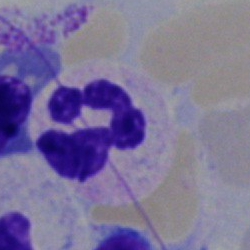The cell is segmented neutrophil.